Bone marrow aspirate smear · 40× oil immersion
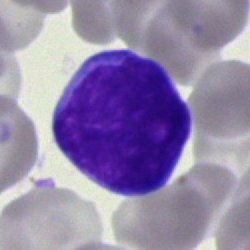
Cell type: blast.